Bone marrow aspirate smear
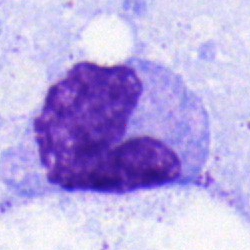

Cell = monocyte.